Bone marrow smear; field centered on one cell.
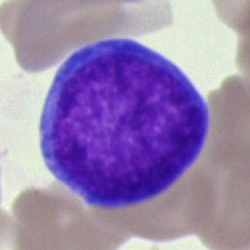 {"cell_type": "blast"}